Bone marrow aspirate smear — 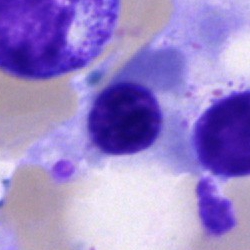A nucleated red blood cell.